Bone marrow smear. 40× objective, oil immersion. 250×250: 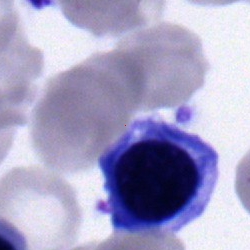

Q: What is shown here?
A: It is a nucleated red blood cell.